40× oil immersion. Bone marrow smear:
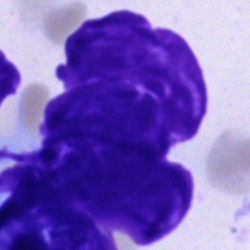 Cell: artifact.